Bone marrow smear; 250 by 250 pixels:
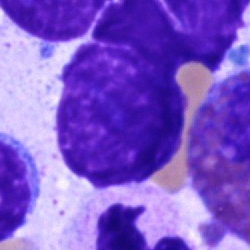 Impression → artifact.